Bone marrow aspirate smear; 40× oil immersion — 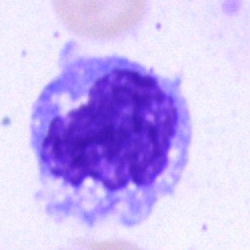 Morphology — monocyte.